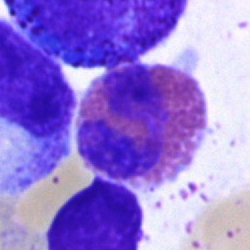 Specimen: bone marrow smear.
Cell: eosinophilic granulocyte.
Lineage: myeloid.